Bone marrow aspirate smear:
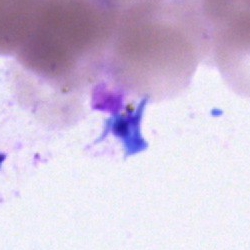

Q: What is shown here?
A: Artefact.